Peripheral blood film; 100× oil immersion.
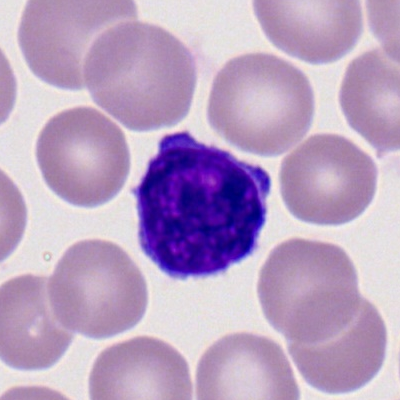Specimen: peripheral blood film.
Cell type: typical lymphocyte.